Bone marrow aspirate smear.
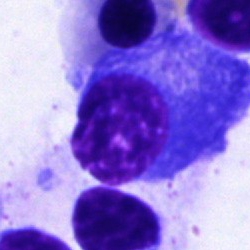

Morphological class: plasma cell.